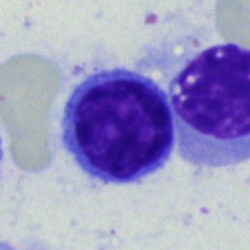Q: What is the morphological classification of this cell?
A: This is a lymphocyte.